Bone marrow aspirate smear — 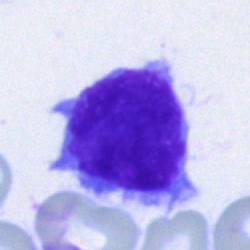 Impression → lymphocyte.